Bone marrow aspirate smear.
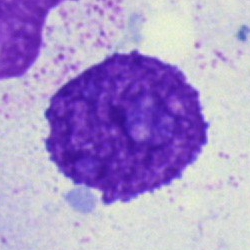 Specimen: bone marrow smear.
Cell: artifact.